Peripheral blood film.
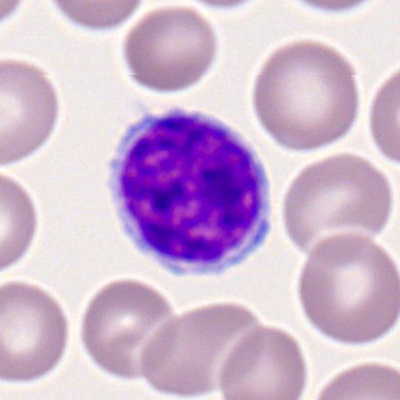Q: Which cell type is shown here?
A: It is a typical lymphocyte.